Bone marrow smear.
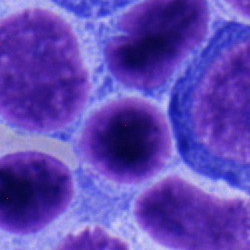Impression — lymphocyte.